Bone marrow aspirate smear
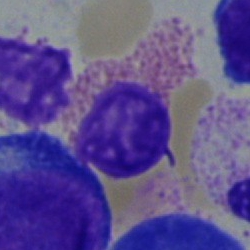 Morphology — eosinophilic granulocyte.